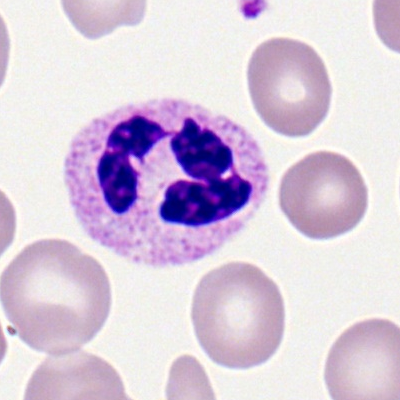 Peripheral blood smear showing a neutrophil (segmented).